Bone marrow smear: 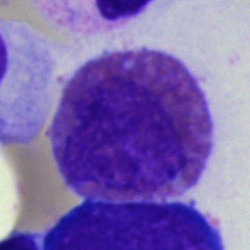

Specimen: bone marrow aspirate smear.
Morphological class: eosinophil.